May-Grünwald-Giemsa stain. Bone marrow smear:
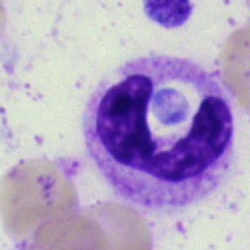
The cell is band neutrophil.